Pappenheim-stained; bone marrow aspirate smear: 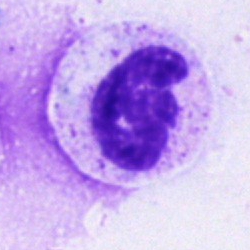

{"cell_type": "segmented neutrophil"}